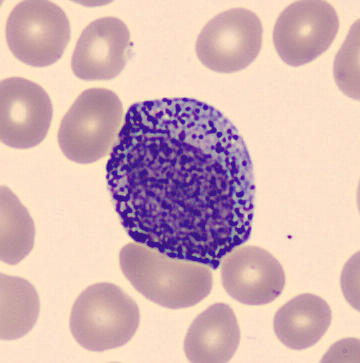

Image: 360×363 px; peripheral blood film.
{"cell_type": "promyelocyte", "lineage": "myeloid"}